Bone marrow smear — 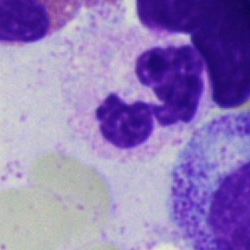Morphology — neutrophil (segmented).